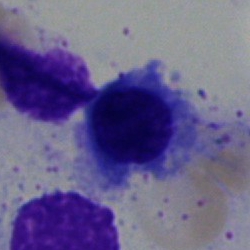 Bone marrow aspirate smear, cell at the center — erythroblast.